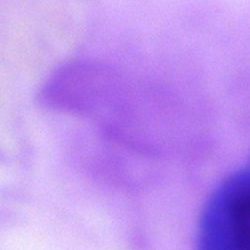
Bone marrow smear showing an artefact.